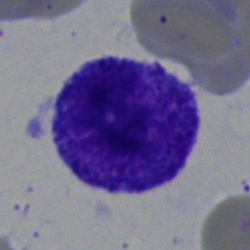Q: Which cell type is shown here?
A: This is a promyelocyte.